Bone marrow smear. 40× oil immersion
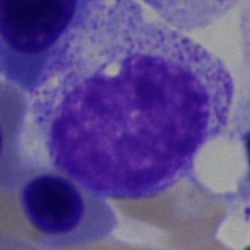 Q: Identify the cell.
A: Myelocyte.